Single-cell crop · bone marrow smear.
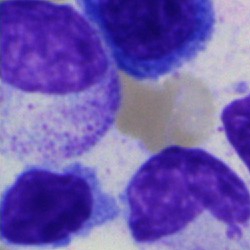

This is a metamyelocyte.